May-Grünwald-Giemsa/Pappenheim stain · bone marrow smear · cell of interest centered in the field:
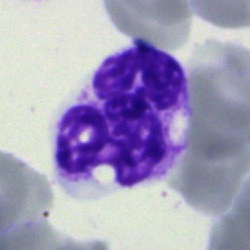

Morphology consistent with a neutrophil (segmented).